Bone marrow smear. Brightfield microscopy, 40× oil immersion — 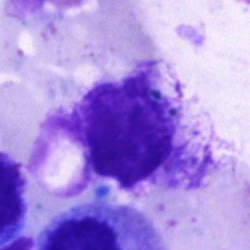Artifact.